Bone marrow aspirate smear:
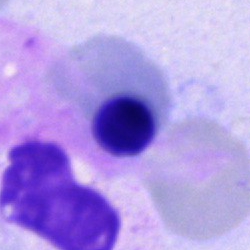
Specimen: bone marrow aspirate smear.
Cell type: normoblast.